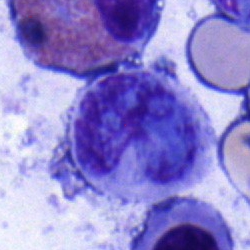
This is a stab cell.